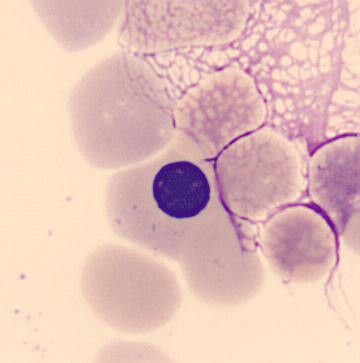

Peripheral blood smear. The classification is nucleated red cell.